Bone marrow aspirate smear · brightfield microscopy, 40× oil immersion · Pappenheim-stained: 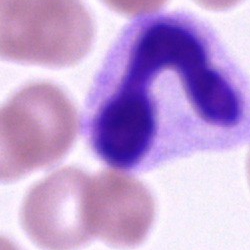

Q: What is the morphological classification of this cell?
A: This is a stab cell.